Brightfield microscopy, 40× oil immersion. Bone marrow aspirate smear
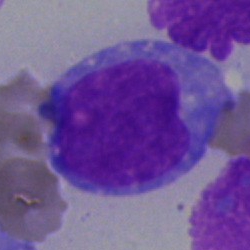
The cell shown is a blast.